Cropped around one cell; bone marrow smear
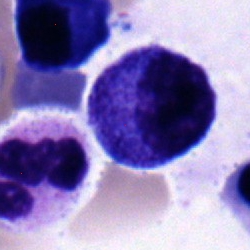 Morphological class — promyelocyte.